250 by 250 pixels · Pappenheim-stained · bone marrow aspirate smear.
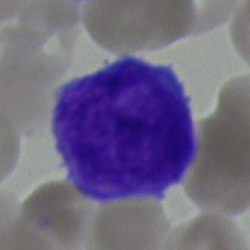
The cell is blast cell.